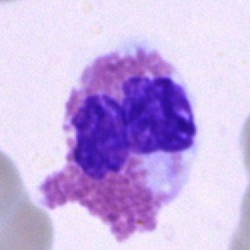
The cell shown is an eosinophil.